Bone marrow aspirate smear
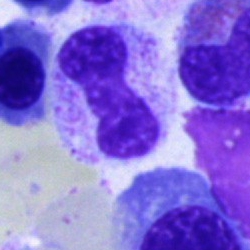

Impression → band-form neutrophil.